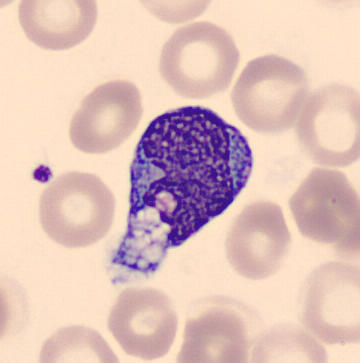

Acquisition: Peripheral blood smear · 360 by 363 pixels.
This is a monocyte.